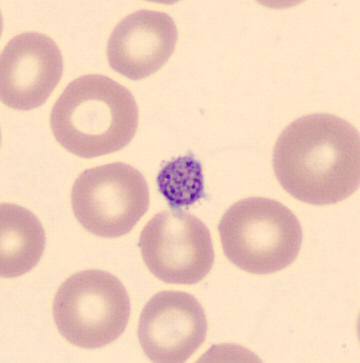

Acquisition: Peripheral blood smear. Morphology consistent with a platelet.